MGG-stained · bone marrow aspirate smear · 250×250: 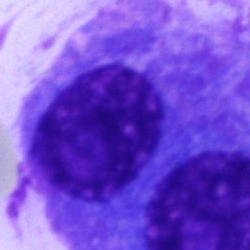

Specimen: bone marrow smear.
Cell: plasma cell.
Lineage: lymphoid.